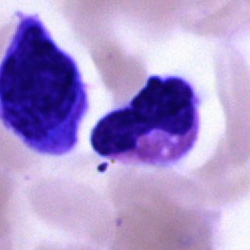

The cell type is neutrophil (segmented).